MGG-stained. Bone marrow aspirate smear
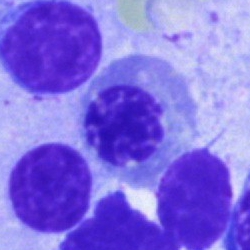Morphological class — nucleated red cell.